Peripheral blood smear · 100× oil immersion: 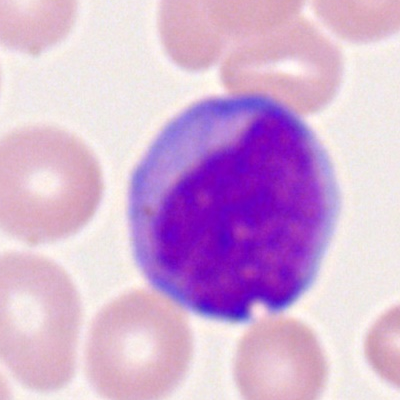

Q: Identify the cell.
A: Myeloblast.